Bone marrow aspirate smear.
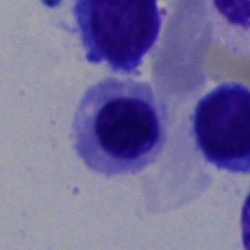

{"cell_type": "nucleated red cell"}